Bone marrow aspirate smear:
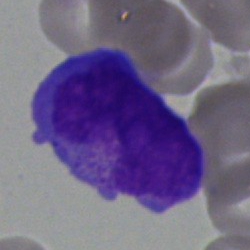
Morphological class — blast cell.